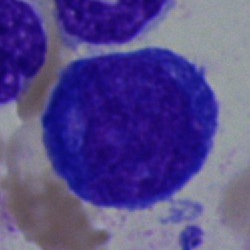
Specimen: bone marrow smear.
Classification: pronormoblast.
Lineage: erythroid.